Bone marrow smear: 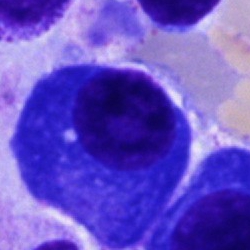 This is a plasmacyte.